Peripheral blood film
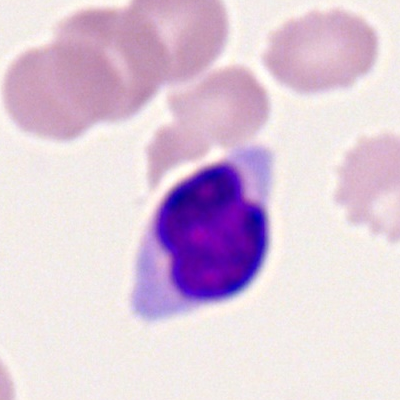 A typical lymphocyte.